Single-cell crop; bone marrow aspirate smear; May-Grünwald-Giemsa/Pappenheim stain — 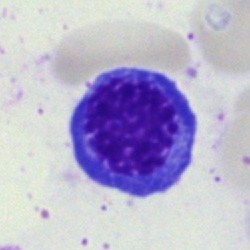

Morphology — erythroblast.